Bone marrow smear:
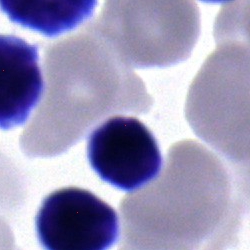

Q: What cell is this?
A: This is a lymphocyte.